Field centered on one cell. Bone marrow aspirate smear.
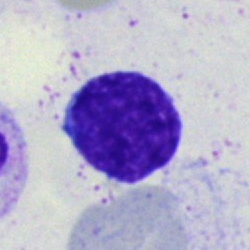 Q: What type of cell is this?
A: This is a lymphocyte.